Field centered on one cell; bone marrow aspirate smear; image size 250×250.
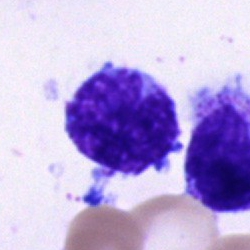

{"cell_type": "lymphocyte", "lineage": "lymphoid"}